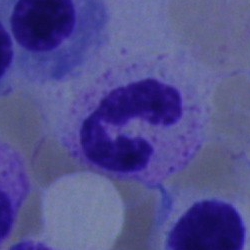

Impression — polymorphonuclear neutrophil.